CellaVision DM96. 360×363. Peripheral blood smear: 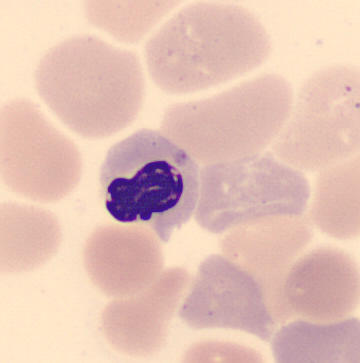

A nucleated red cell.